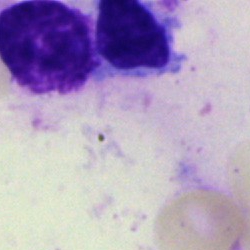 {"cell_type": "artefact"}